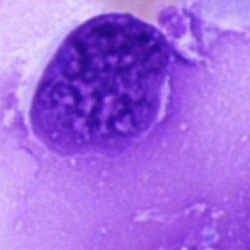Q: What is shown here?
A: This is an artifact.